Bone marrow smear; Pappenheim-stained:
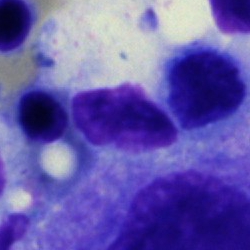

Q: What is shown here?
A: It is an artifact.